Bone marrow smear
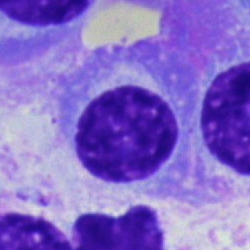 Cell — plasmacyte.